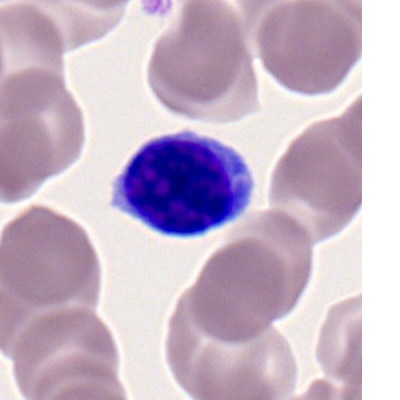Q: What is shown here?
A: It is a lymphocyte.